Cropped around one cell. Peripheral blood film: 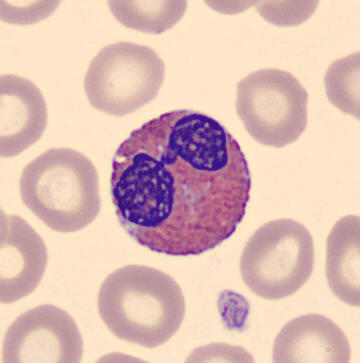
Cell type — eosinophil.